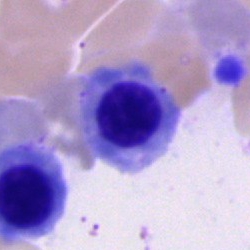

A normoblast.